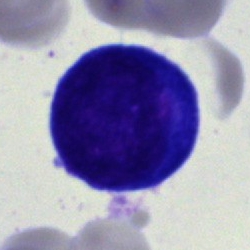 Specimen: bone marrow aspirate smear.
Cell type: erythroblast.